Brightfield, 40× oil-immersion objective; bone marrow aspirate smear:
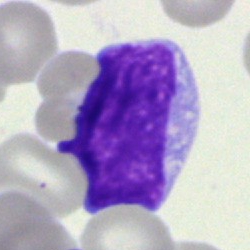Q: What cell is this?
A: This is a blast.